Bone marrow aspirate smear.
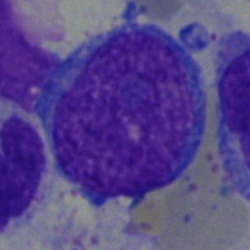
Specimen: bone marrow smear.
Cell type: blast.